Bone marrow aspirate smear.
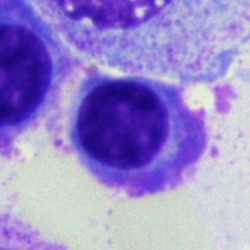 The morphological class is plasmacyte.